Bone marrow aspirate smear; May-Grünwald-Giemsa/Pappenheim stain.
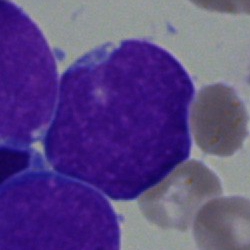Morphology — blast cell.